Bone marrow aspirate smear.
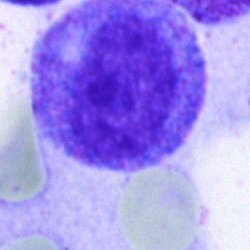 Morphology — promyelocyte.